Bone marrow aspirate smear.
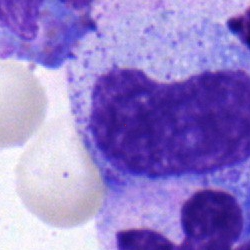

Metamyelocyte.